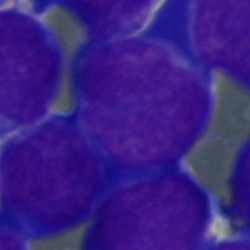
Cell type: blast.